Bone marrow smear; single-cell crop.
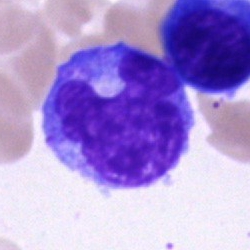 Morphology consistent with a monocyte.